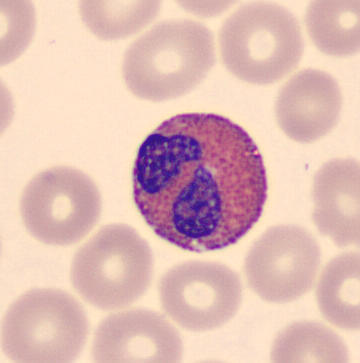 This is an eosinophil.